250 by 250 pixels; bone marrow smear: 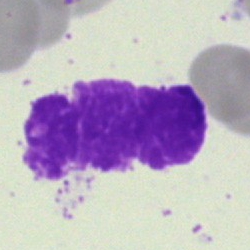 Morphology consistent with an artifact.